Bone marrow aspirate smear — 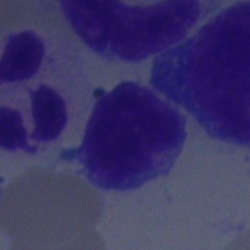
Lymphocyte.